Bone marrow aspirate smear
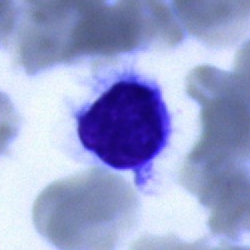Impression → lymphocyte.